Cropped around one cell. Pappenheim-stained. Bone marrow aspirate smear — 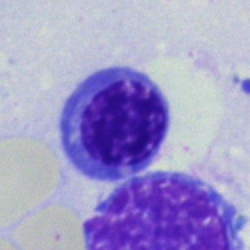Normoblast.